Bone marrow aspirate smear:
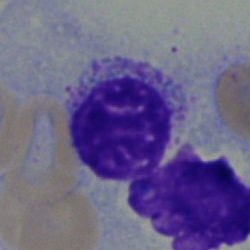

Specimen: bone marrow smear.
Cell type: myelocyte.
Lineage: myeloid.